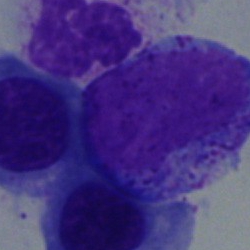

Impression — myelocyte.